Bone marrow aspirate smear:
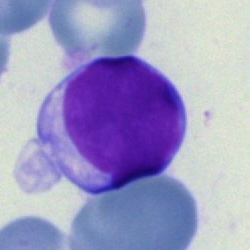 Morphology consistent with a lymphocyte.